Bone marrow smear. 250 by 250 pixels
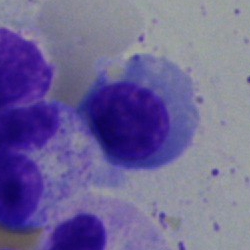
Classification — nucleated red cell.